Bone marrow smear.
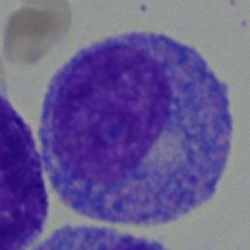
The cell is progranulocyte.